Peripheral blood smear — 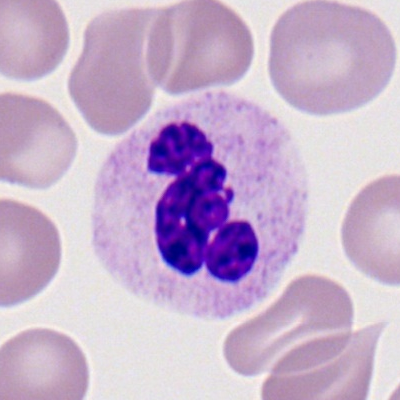

The cell shown is a neutrophil (segmented).